Bone marrow aspirate smear. Field centered on one cell. MGG-stained.
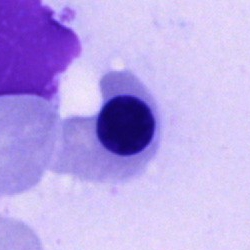
Classification — normoblast.